Cropped around one cell · 40× oil immersion · bone marrow smear.
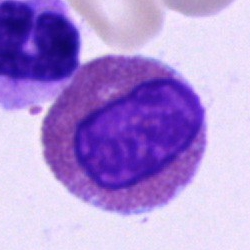
Cell: eosinophilic granulocyte.